May Grünwald-Giemsa stain; peripheral blood film:
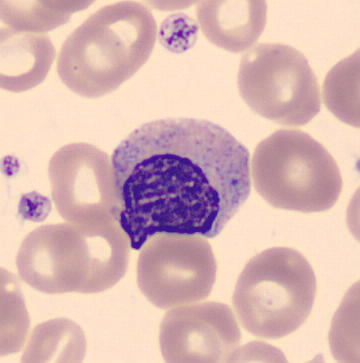A metamyelocyte.